Single-cell crop; bone marrow aspirate smear: 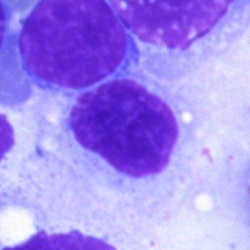 Cell type — artifact.